250 by 250 pixels. 40× oil immersion. Bone marrow aspirate smear.
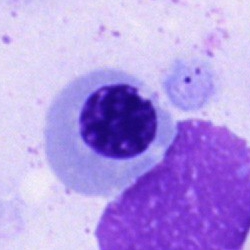

Q: What is shown here?
A: This is a nucleated red cell.